Cropped around one cell; bone marrow smear; image size 250×250.
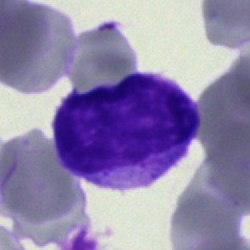

Classification = lymphocyte (immature).